Bone marrow smear. 250 by 250 pixels:
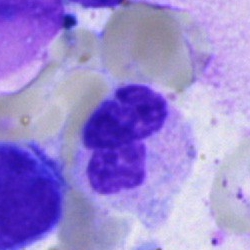
Cell type = neutrophil (segmented).